Pappenheim-stained · cropped around one cell · bone marrow aspirate smear — 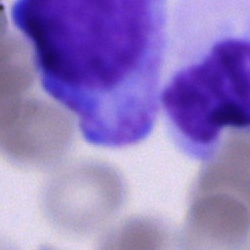 Showing an unidentifiable cell.